Bone marrow aspirate smear: 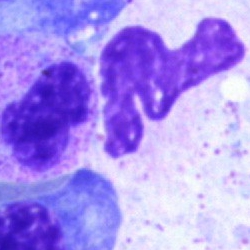
Morphology consistent with an artifact.